Brightfield microscopy, 40× oil immersion · bone marrow smear
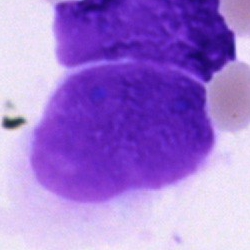 Morphology — artefact.